Bone marrow smear:
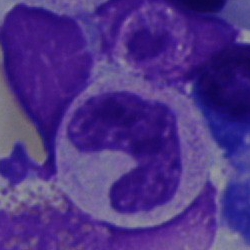Specimen: bone marrow smear.
Morphological class: band neutrophil.
Lineage: myeloid.